Bone marrow aspirate smear. 250 by 250 pixels.
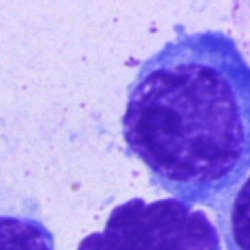 Morphological class: lymphocyte.